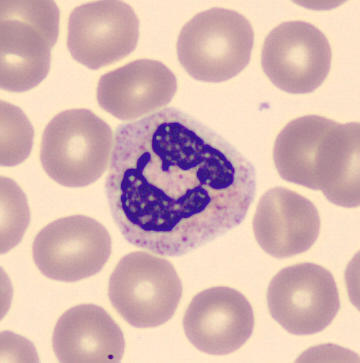
Q: What cell is this?
A: This is a neutrophil (segmented). Peripheral blood film.